Bone marrow aspirate smear — 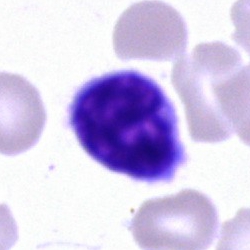

The cell shown is a lymphocyte.